Bone marrow smear; cropped around one cell
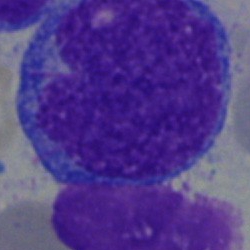Classification = blast.